Bone marrow smear: 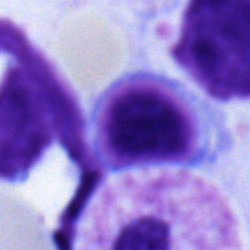
Q: What type of cell is this?
A: This is a nucleated red blood cell.